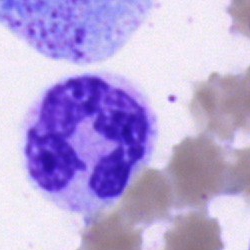Classification: segmented neutrophil.